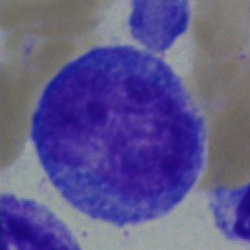 Specimen: bone marrow smear.
Classification: progranulocyte.